MGG-stained. Bone marrow smear — 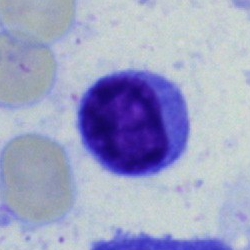 Impression — lymphocyte.